Bone marrow aspirate smear
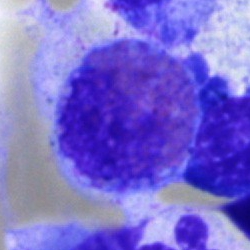 Cell — eosinophil.